Peripheral blood film; Romanowsky-type stain — 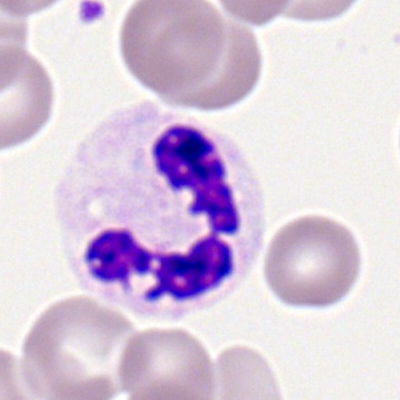

Morphology → neutrophil (segmented).